Bone marrow aspirate smear.
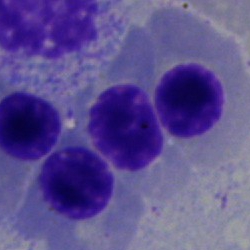 Specimen: bone marrow aspirate smear.
Cell type: normoblast.
Lineage: erythroid.